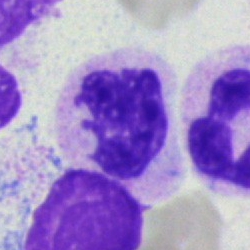 {"cell_type": "polymorphonuclear neutrophil"}